Bone marrow smear:
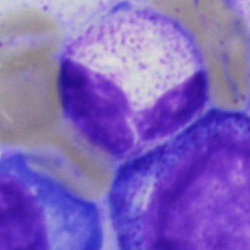
{"cell_type": "neutrophil (segmented)"}